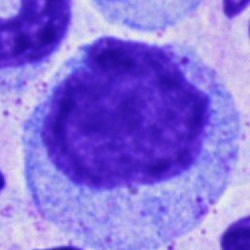Cell type = promyelocyte.